Bone marrow smear:
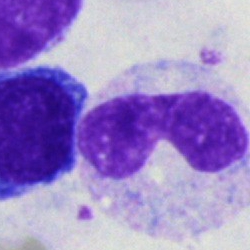 The cell is neutrophil (band).